250 by 250 pixels. Pappenheim-stained. Bone marrow aspirate smear — 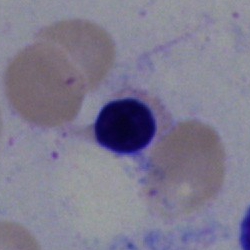 Cell type — normoblast.